400×400 px · peripheral blood film · 100× oil immersion:
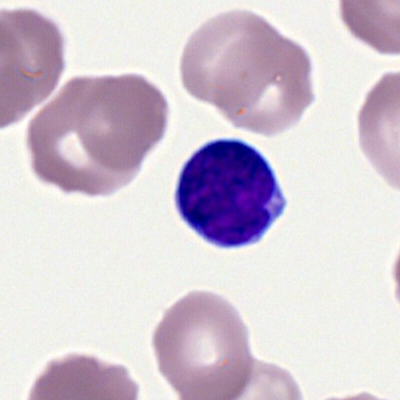
Morphological class — lymphocyte.